40× objective, oil immersion · bone marrow aspirate smear · May-Grünwald-Giemsa/Pappenheim stain — 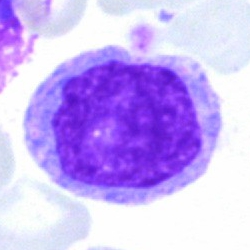

Cell: monocyte.